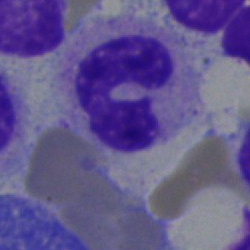
A segmented neutrophil on a bone marrow smear.